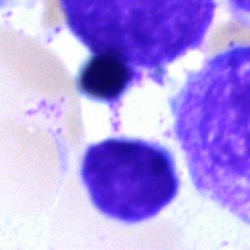Q: Identify the cell.
A: It is a lymphocyte.